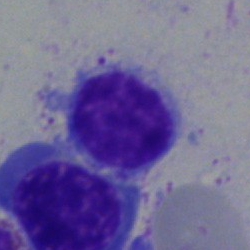
Impression — lymphocyte.